Peripheral blood smear; M8 digital microscope (Precipoint), 100× oil immersion: 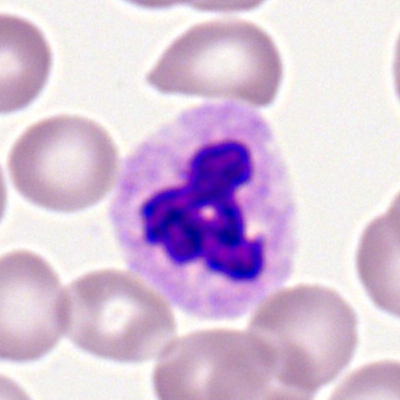 Impression — neutrophil (segmented).